Bone marrow aspirate smear
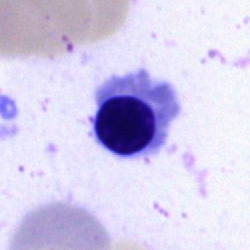
Specimen: bone marrow aspirate smear.
Cell type: nucleated red cell.